Bone marrow aspirate smear · cell of interest centered in the field
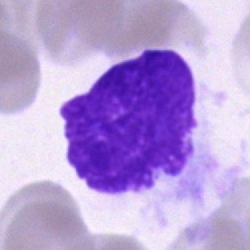Morphological class = unidentifiable cell.